Bone marrow smear; cropped around one cell — 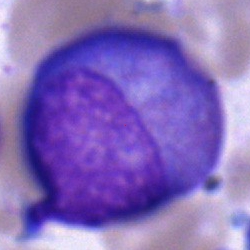
This is a myelocyte.